Peripheral blood smear · M8 digital microscope (Precipoint), 100× oil immersion
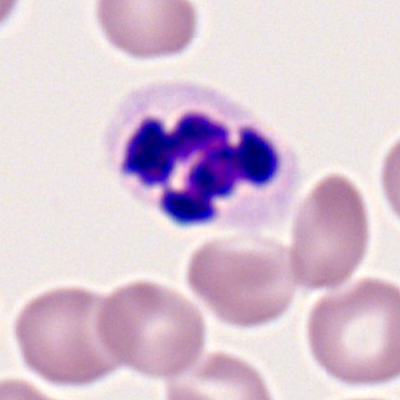 The cell shown is a neutrophil (segmented).